Cell of interest centered in the field; peripheral blood film; Romanowsky-type stain.
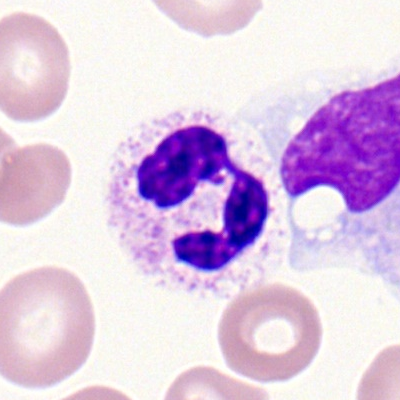

Polymorphonuclear neutrophil.